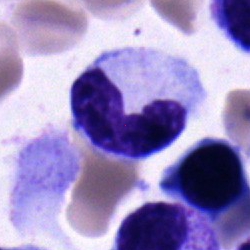 Band neutrophil.